Bone marrow aspirate smear:
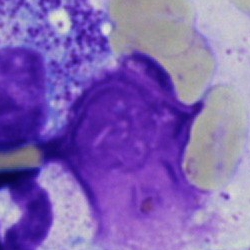
Q: What is shown here?
A: Artefact.